Bone marrow smear · image size 250×250
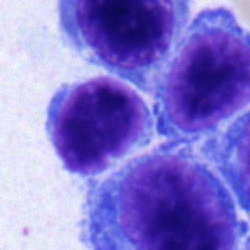

Q: What cell is this?
A: It is a lymphocyte.